Peripheral blood film.
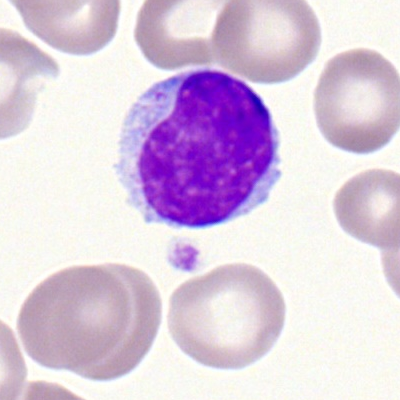
Cell at the center identified as a typical lymphocyte.